Peripheral blood film: 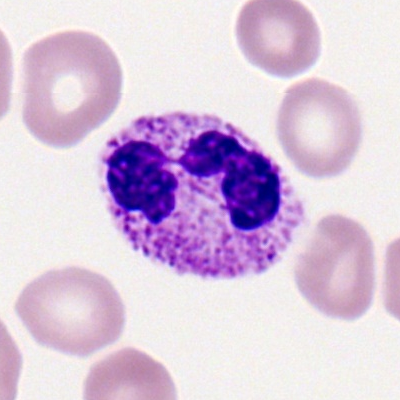 Q: What is the morphological classification of this cell?
A: This is a polymorphonuclear neutrophil.